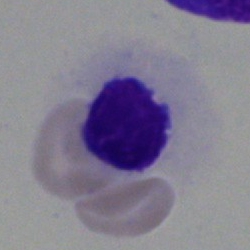 An artifact.